Bone marrow aspirate smear
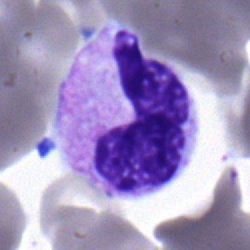 {"cell_type": "segmented neutrophil", "lineage": "myeloid"}